250 by 250 pixels; bone marrow aspirate smear: 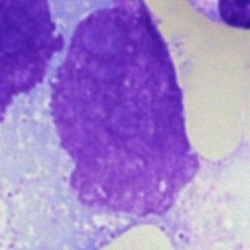Impression — artefact.